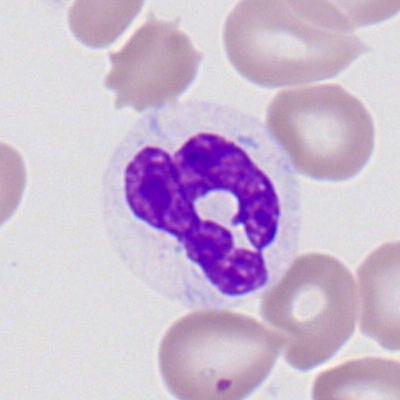
Single-cell crop from a peripheral blood smear: polymorphonuclear neutrophil.